Bone marrow aspirate smear; 250 by 250 pixels:
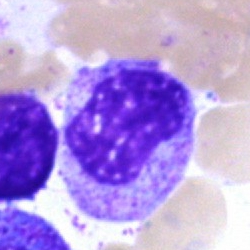
Specimen: bone marrow aspirate smear.
Morphological class: metamyelocyte.